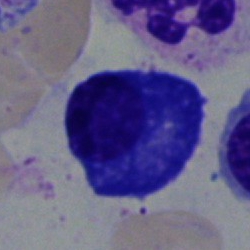

The classification is plasma cell.